Bone marrow smear:
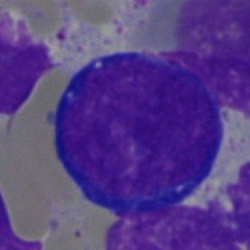 This is a proerythroblast.